Bone marrow aspirate smear: 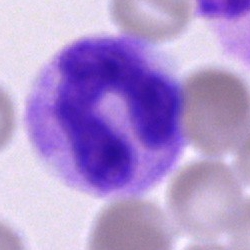

{"cell_type": "neutrophil (band)", "lineage": "myeloid"}